Brightfield, 40× oil-immersion objective. Single-cell crop. Bone marrow smear — 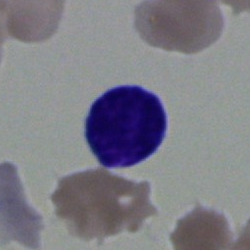 This is a lymphocyte.